Bone marrow smear · cropped around one cell · May-Grünwald-Giemsa/Pappenheim stain
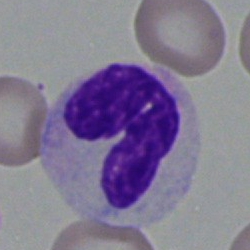

Morphology consistent with a polymorphonuclear neutrophil.